Bone marrow aspirate smear — 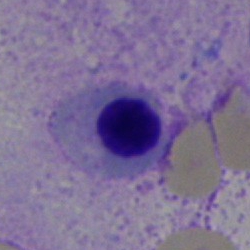Impression — erythroblast.